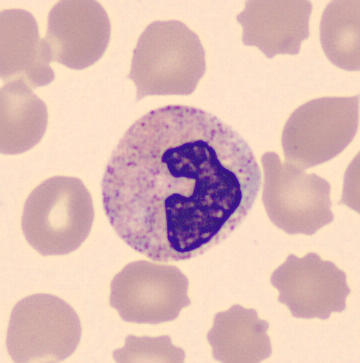 Peripheral blood film.

The classification is band-form neutrophil.